Bone marrow aspirate smear · 40× objective, oil immersion:
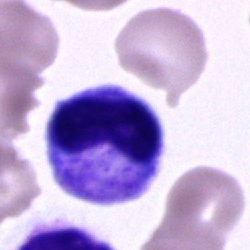

Cell = metamyelocyte.